Peripheral blood smear.
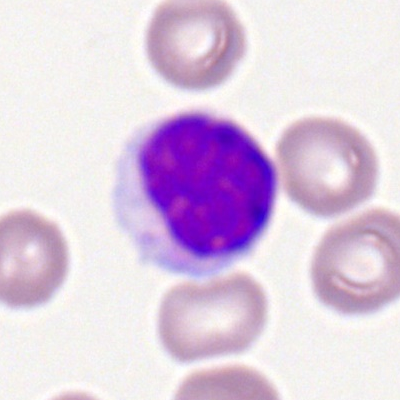Cell: typical lymphocyte.